Peripheral blood smear · image size 400×400 · Romanowsky stain — 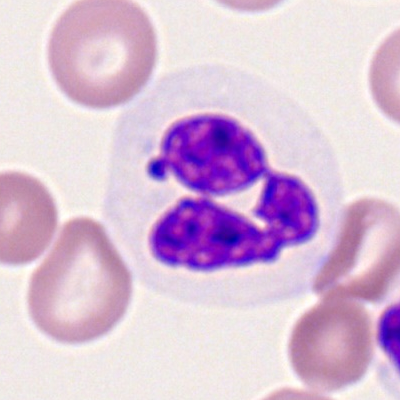Q: Identify the cell.
A: Polymorphonuclear neutrophil.